Cropped around one cell; bone marrow smear — 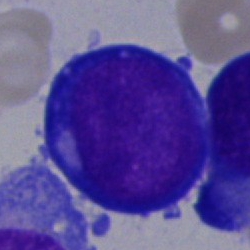Morphological class = proerythroblast.